250×250. Bone marrow smear
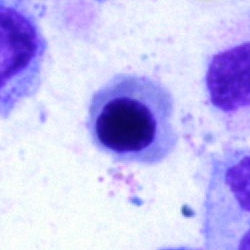 Morphological class = erythroblast.